Brightfield, 40× oil-immersion objective · bone marrow smear:
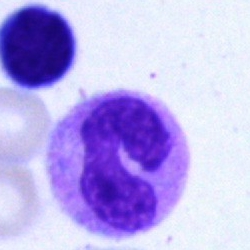
Morphology consistent with a band neutrophil.